Brightfield, 40× oil-immersion objective · bone marrow aspirate smear
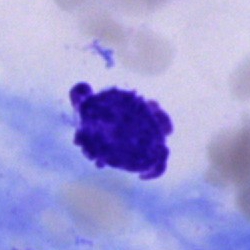Specimen: bone marrow smear.
Cell type: artifact.